250 by 250 pixels; field centered on one cell; bone marrow aspirate smear: 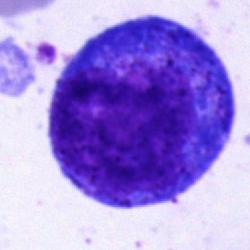 Cell = progranulocyte.